MGG-stained · bone marrow smear: 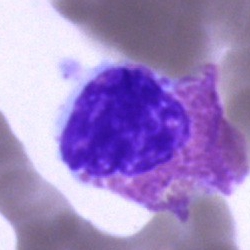Cell — eosinophil.